May-Grünwald-Giemsa stain. Bone marrow aspirate smear — 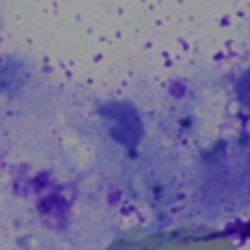

Showing an artefact.